Bone marrow aspirate smear:
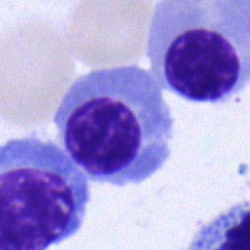
This is a nucleated red cell.